Bone marrow smear · single-cell crop: 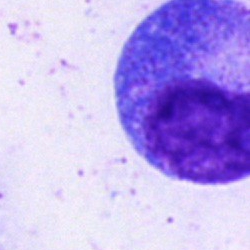Impression — progranulocyte.